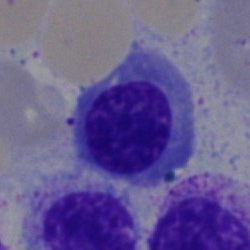
The cell is nucleated red cell.